40× objective, oil immersion; bone marrow aspirate smear:
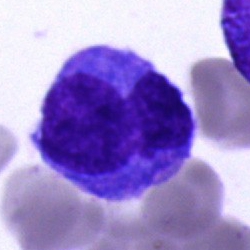

The cell is monocyte.